Bone marrow aspirate smear: 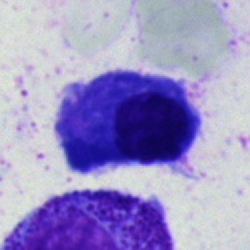

Q: Which cell type is shown here?
A: A plasma cell.